Bone marrow aspirate smear: 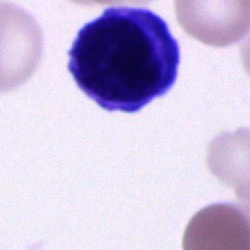Morphological class — unidentifiable cell.